May-Grünwald-Giemsa stain; bone marrow aspirate smear: 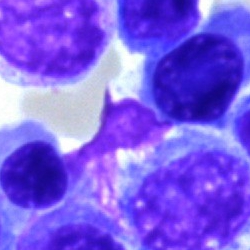

Impression — artifact.